250 by 250 pixels; bone marrow aspirate smear; Pappenheim-stained — 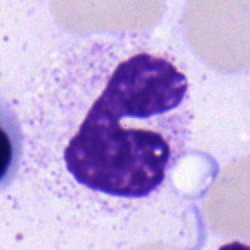Morphological class — polymorphonuclear neutrophil.